Cell of interest centered in the field · Romanowsky-stained · peripheral blood film:
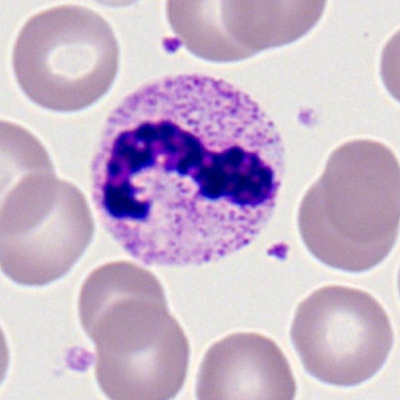Specimen: peripheral blood film.
Classification: polymorphonuclear neutrophil.